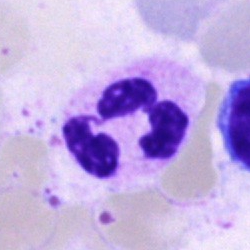 Morphological class — neutrophil (segmented).